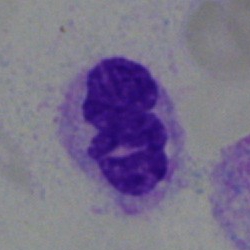Specimen: bone marrow aspirate smear.
Cell type: segmented neutrophil.